Bone marrow smear:
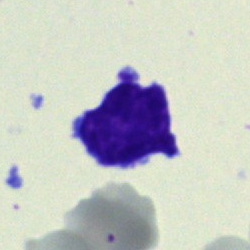Q: Which cell type is shown here?
A: This is a lymphocyte.